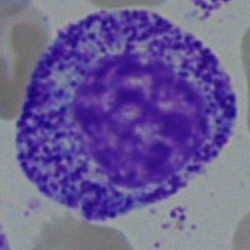{"cell_type": "progranulocyte", "lineage": "myeloid"}